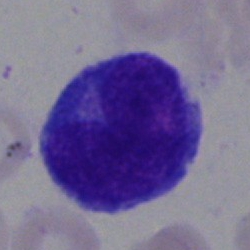
Morphology — blast cell.